Pappenheim-stained. 250×250 px. Bone marrow aspirate smear: 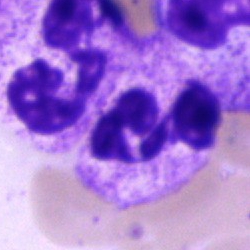Cell at the center identified as a segmented neutrophil.